Image size 400×400 · peripheral blood film:
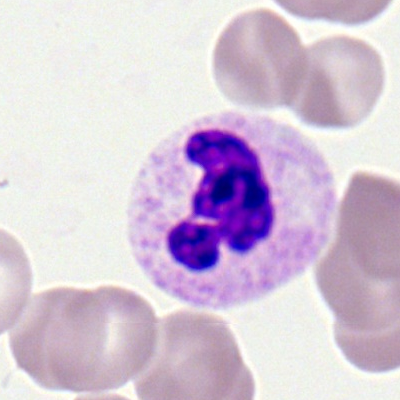

Specimen: peripheral blood film.
Morphological class: segmented neutrophil.